Bone marrow smear.
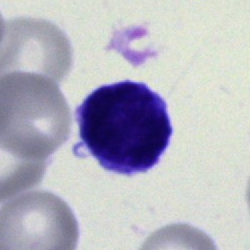Morphology — blast.